Single-cell crop. Bone marrow aspirate smear: 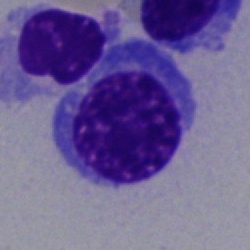

Classification = normoblast.